Bone marrow smear
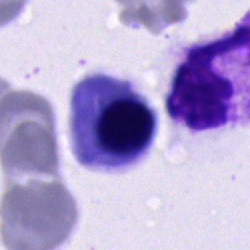 Showing a nucleated red blood cell.